Bone marrow aspirate smear
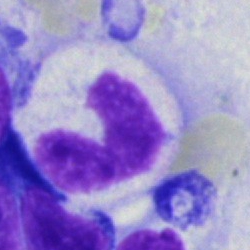 Specimen: bone marrow smear.
Morphological class: segmented neutrophil.
Lineage: myeloid.